Bone marrow smear
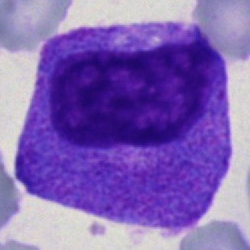

Q: Identify the cell.
A: This is a progranulocyte.